MGG-stained; peripheral blood film:
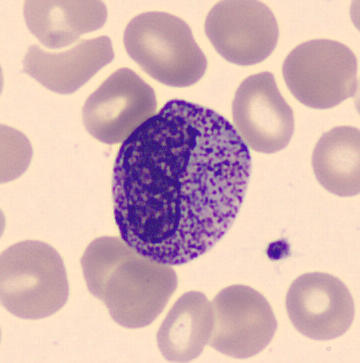Morphology — metamyelocyte.